Bone marrow smear: 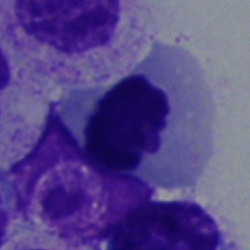 Nucleated red cell.